Bone marrow smear
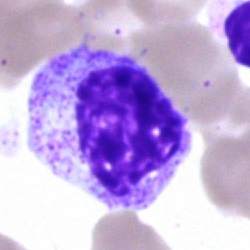
Morphology consistent with a myelocyte.